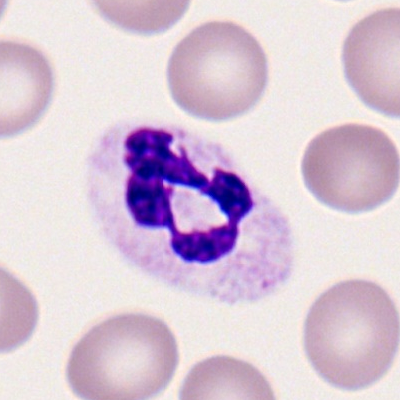Single-cell crop from a peripheral blood smear: polymorphonuclear neutrophil.